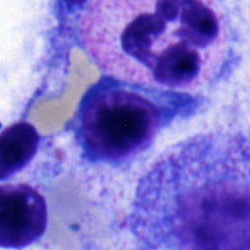

Morphological class = nucleated red blood cell.